Bone marrow aspirate smear · 250 by 250 pixels — 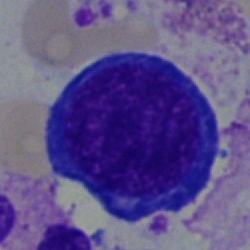Morphology → proerythroblast.